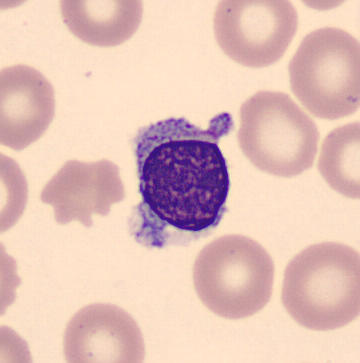

The cell shown is a lymphocyte.